Bone marrow smear.
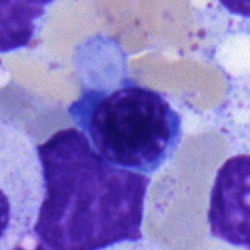 The cell shown is a normoblast.